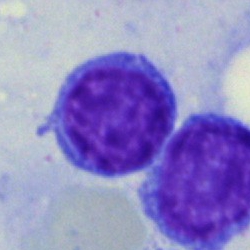Showing a lymphocyte.